Bone marrow aspirate smear — 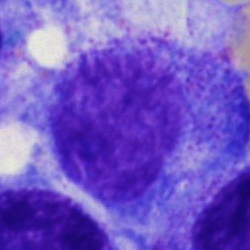

Cell type — promyelocyte.